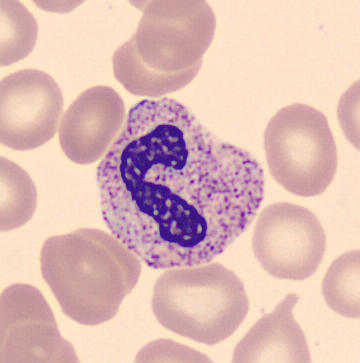Identified as a band neutrophil. Peripheral blood film; CellaVision DM96.